Bone marrow smear; brightfield, 40× oil-immersion objective; cell of interest centered in the field: 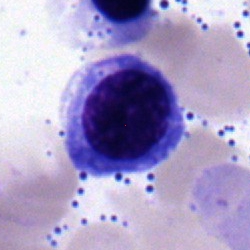
Q: Which cell type is shown here?
A: A nucleated red cell.